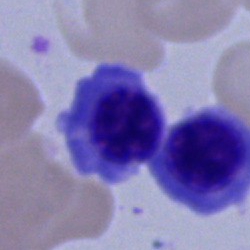Q: What cell is this?
A: Nucleated red cell.